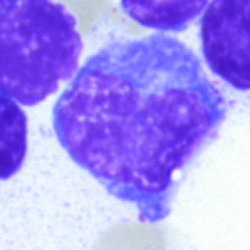
The morphological class is monocyte.